Cell of interest centered in the field; brightfield microscopy, 40× oil immersion; bone marrow smear.
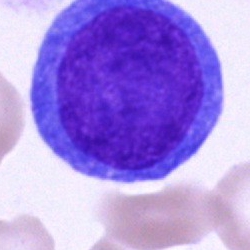
Impression — blast.